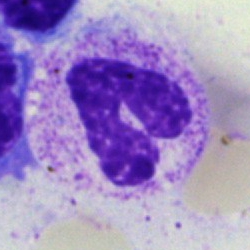This is a polymorphonuclear neutrophil.